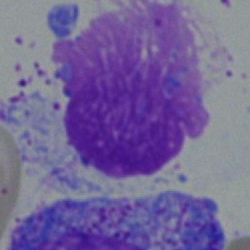 Q: What is shown here?
A: It is an artefact.